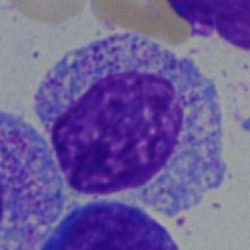

Morphology consistent with a myelocyte.